Image size 250×250; bone marrow smear; field centered on one cell.
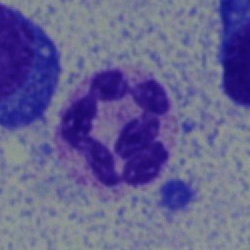 Q: Which cell type is shown here?
A: Polymorphonuclear neutrophil.